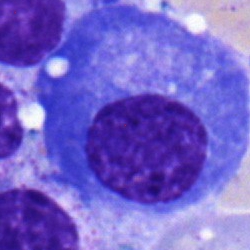
Single-cell crop from a bone marrow smear: plasma cell.